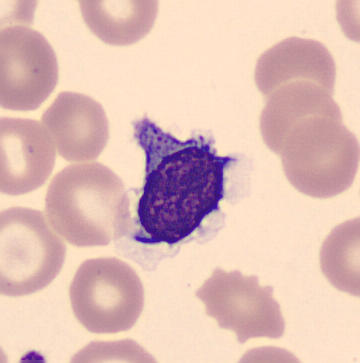

A lymphocyte on a peripheral blood smear.